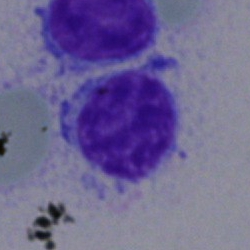

Specimen: bone marrow aspirate smear.
Cell: lymphocyte.
Lineage: lymphoid.